Bone marrow smear
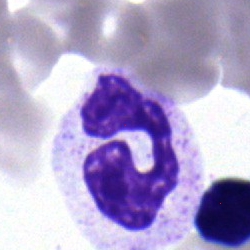Cell type: neutrophil (segmented).